Peripheral blood smear
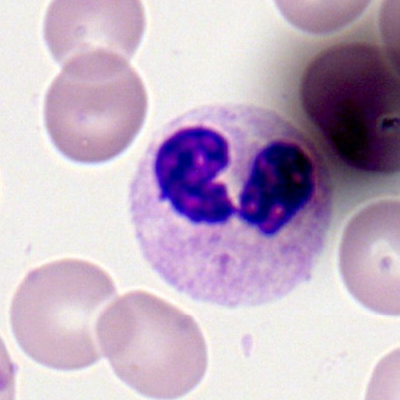This is a polymorphonuclear neutrophil.